MGG-stained · bone marrow smear.
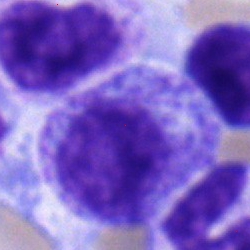 The cell type is myelocyte.